Bone marrow aspirate smear.
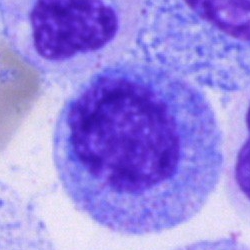 Impression → progranulocyte.